Bone marrow smear
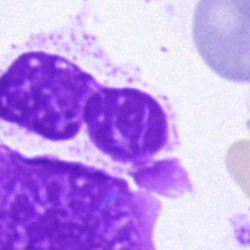

Q: What is shown here?
A: This is an artefact.